Bone marrow aspirate smear.
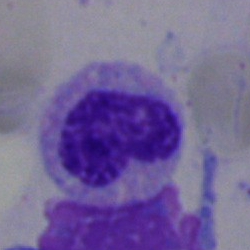

Cell: metamyelocyte.